Bone marrow aspirate smear: 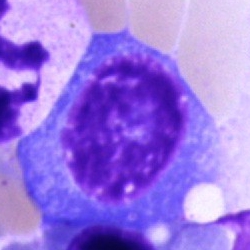 Morphology consistent with a plasma cell.